40× objective, oil immersion. Bone marrow smear
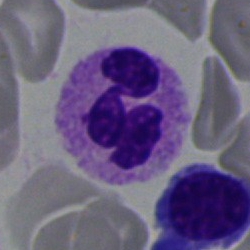
Showing a neutrophil (segmented).